Bone marrow aspirate smear:
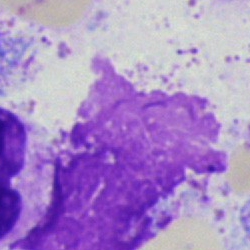
This is an artifact.